Bone marrow aspirate smear
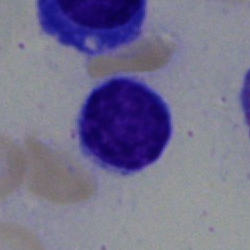Q: What type of cell is this?
A: It is a lymphocyte.